Bone marrow smear · 40× objective, oil immersion · 250 by 250 pixels:
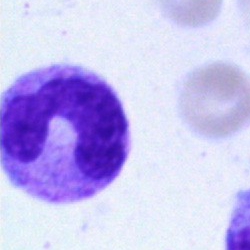Impression — neutrophil (band).